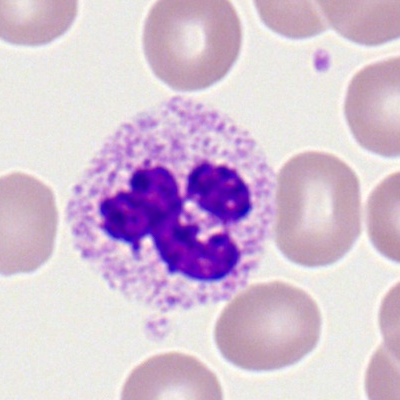 Peripheral blood film, cell at the center — polymorphonuclear neutrophil.